Bone marrow aspirate smear: 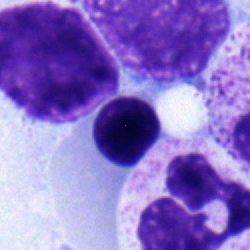Q: Which cell type is shown here?
A: An erythroblast.